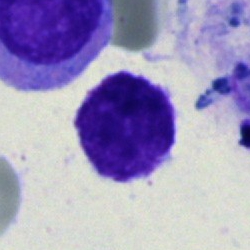 Q: What is shown here?
A: Lymphocyte.